Bone marrow smear — 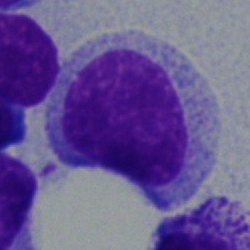Cell type: myelocyte.